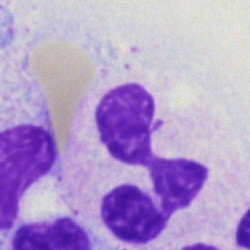Single-cell crop from a bone marrow smear: polymorphonuclear neutrophil.